Bone marrow aspirate smear
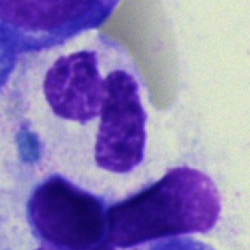
Segmented neutrophil.